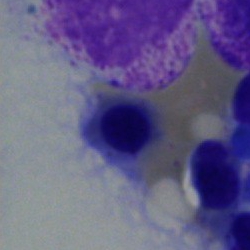Impression — nucleated red blood cell.